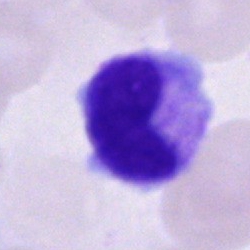

Cell = metamyelocyte.